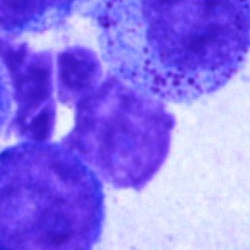
Q: What is shown here?
A: An artefact.